May-Grünwald-Giemsa stain; bone marrow aspirate smear; field centered on one cell: 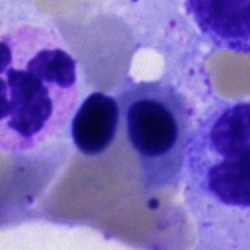
Showing an erythroblast.